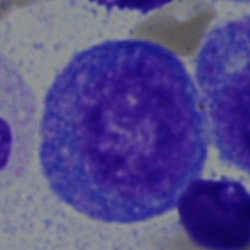

Q: Which cell type is shown here?
A: It is a promyelocyte.